400×400; peripheral blood film.
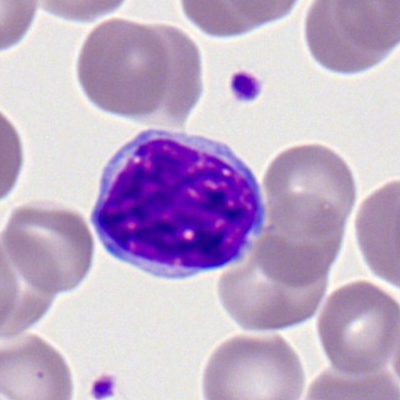 Q: What is the morphological classification of this cell?
A: Lymphocyte.